Bone marrow smear:
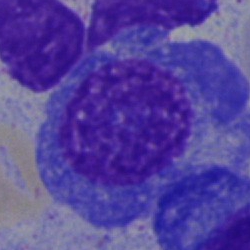Specimen: bone marrow aspirate smear.
Morphological class: plasmacyte.
Lineage: lymphoid.